Bone marrow smear.
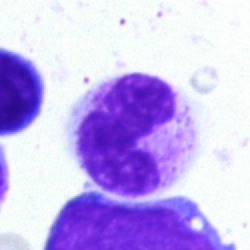Specimen: bone marrow smear.
Cell: stab cell.